Bone marrow smear:
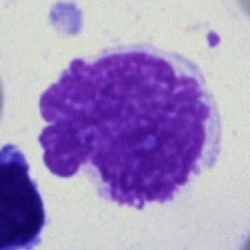

Impression — artefact.